Bone marrow aspirate smear
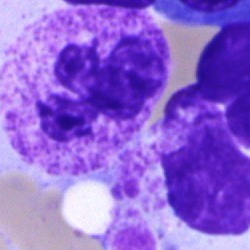 {"cell_type": "polymorphonuclear neutrophil"}